Bone marrow smear: 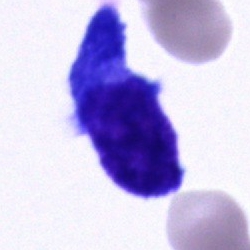
Specimen: bone marrow smear.
Classification: blast.